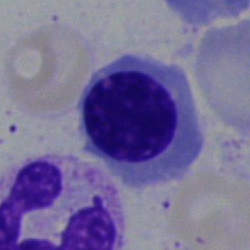 Bone marrow smear showing a nucleated red cell.